Bone marrow smear: 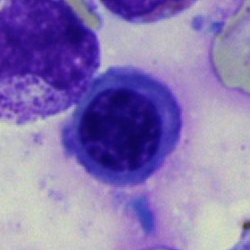

Morphology — nucleated red cell.